May-Grünwald-Giemsa stain; bone marrow aspirate smear: 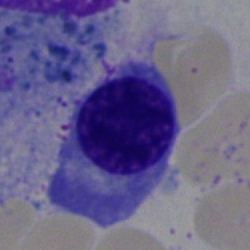
Morphology consistent with a nucleated red blood cell.